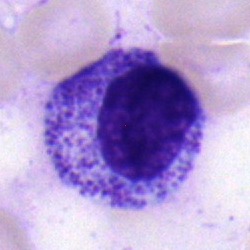

Specimen: bone marrow aspirate smear.
Classification: myelocyte.
Lineage: myeloid.